Bone marrow aspirate smear · brightfield, 40× oil-immersion objective: 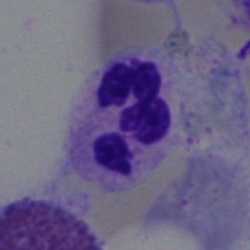Classification: segmented neutrophil.